Brightfield microscopy, 40× oil immersion; bone marrow smear; cell of interest centered in the field — 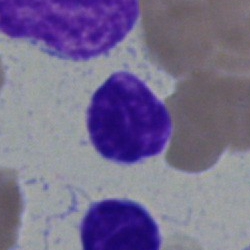
{"cell_type": "lymphocyte", "lineage": "lymphoid"}